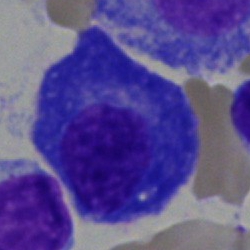 Classification — plasma cell.